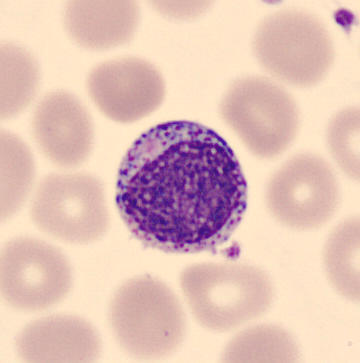Morphological class — myelocyte.

Preparation: Peripheral blood film.